May-Grünwald-Giemsa stain · bone marrow smear · brightfield, 40× oil-immersion objective.
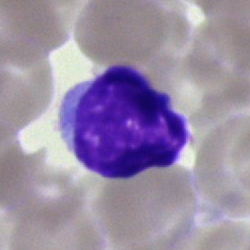 Showing a lymphocyte.